Bone marrow aspirate smear; image size 250×250:
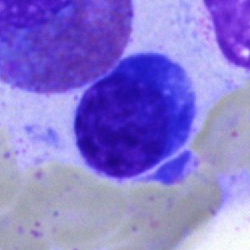Morphology consistent with a lymphocyte.